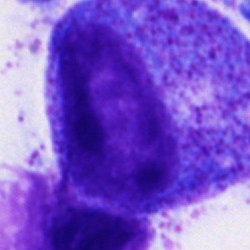
The morphological class is promyelocyte.